250 by 250 pixels; bone marrow aspirate smear
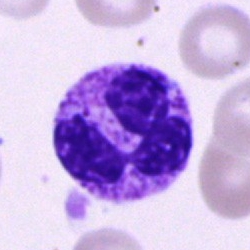

Specimen: bone marrow aspirate smear.
Morphological class: segmented neutrophil.